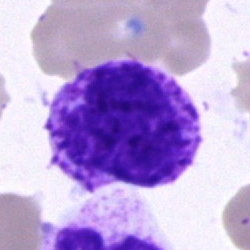
Morphology consistent with a basophil.